Field centered on one cell; bone marrow smear:
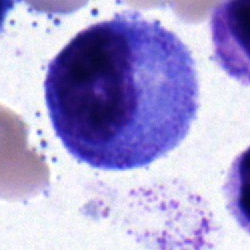

A promyelocyte.